Bone marrow smear:
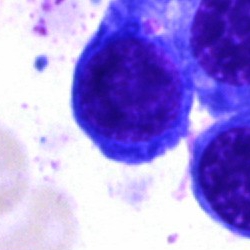A nucleated red cell.